Bone marrow aspirate smear — 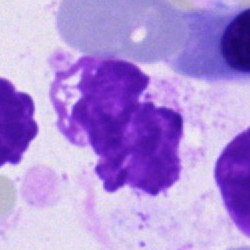Specimen: bone marrow smear.
Cell type: artefact.